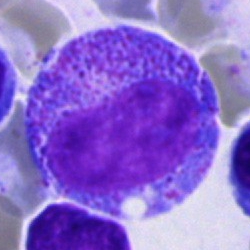 The cell type is progranulocyte.